Bone marrow aspirate smear.
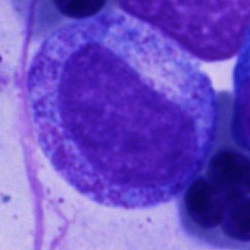
Specimen: bone marrow aspirate smear.
Morphological class: promyelocyte.